Bone marrow aspirate smear — 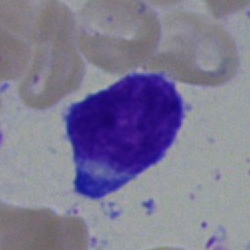The cell type is lymphocyte.